Bone marrow smear — 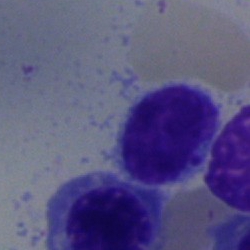
Impression → lymphocyte.